40× oil immersion. Single-cell crop. Bone marrow aspirate smear: 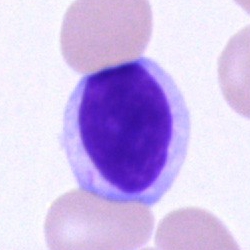Q: Identify the cell.
A: A lymphocyte.